Bone marrow aspirate smear · 40× objective, oil immersion
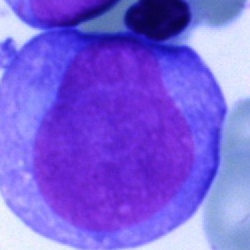Morphology consistent with a blast.